Brightfield, 40× oil-immersion objective · bone marrow smear.
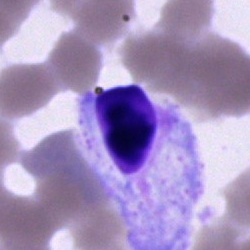

Showing an artifact.